Bone marrow smear: 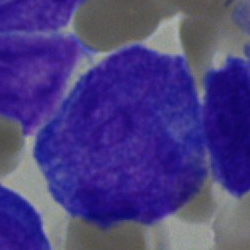Morphological class = blast cell.